Bone marrow aspirate smear — 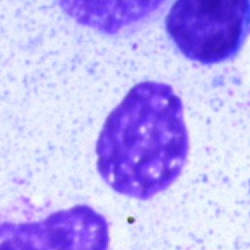

This is an artefact.